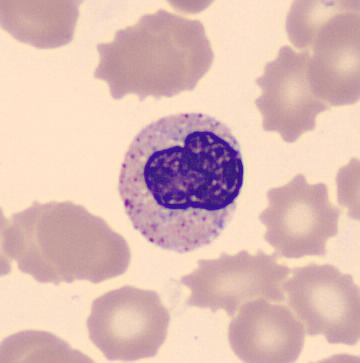
Single-cell crop; peripheral blood smear. Cell type = metamyelocyte.